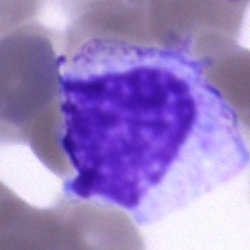

Cell = progranulocyte.